Bone marrow smear
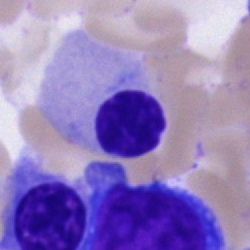 Specimen: bone marrow aspirate smear.
Cell: nucleated red cell.
Lineage: erythroid.